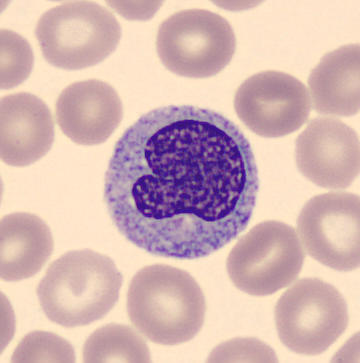

Q: What type of cell is this?
A: Monocyte.
Acquisition: Peripheral blood smear.